Bone marrow aspirate smear: 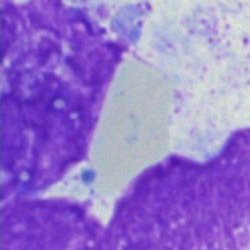 Specimen: bone marrow aspirate smear.
Cell type: artifact.